Bone marrow smear:
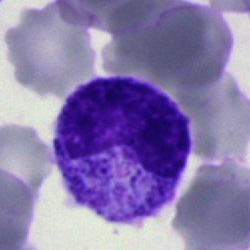 Q: What is shown here?
A: It is a metamyelocyte.